Bone marrow smear
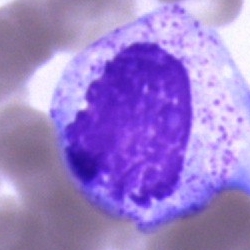

The classification is progranulocyte.